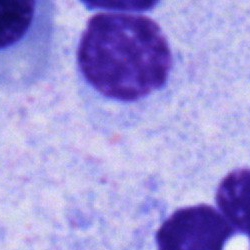

Classification: lymphocyte.